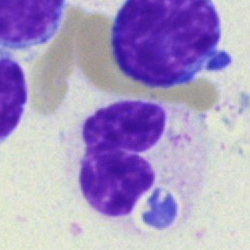 Showing a band neutrophil.